Bone marrow aspirate smear:
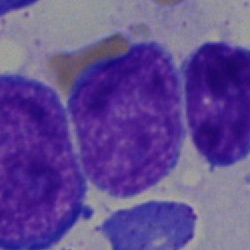

A lymphocyte.